Bone marrow aspirate smear — 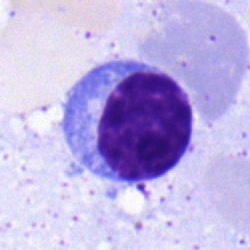 Morphology consistent with a lymphocyte.